Cropped around one cell; peripheral blood smear; image size 400×400 — 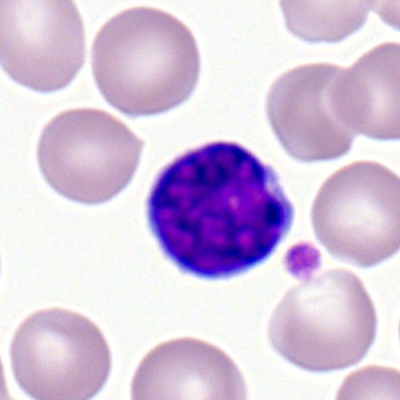 Morphological class = typical lymphocyte.